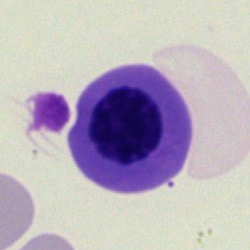The cell is erythroblast.